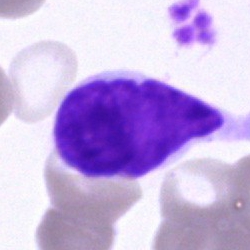Morphology — lymphocyte.